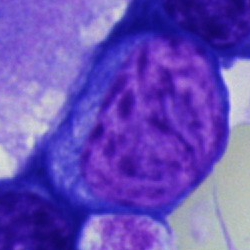Cell at the center identified as a proerythroblast.